Bone marrow aspirate smear — 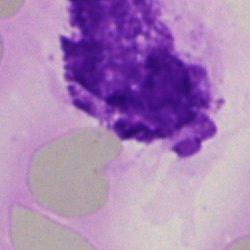{"cell_type": "artifact"}